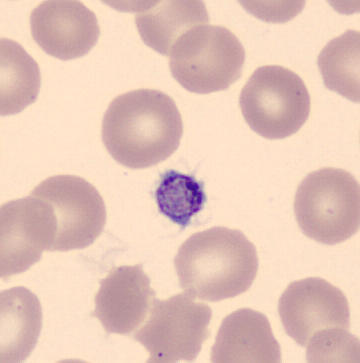360×363 px · CellaVision DM96 digital cell image.
Specimen: peripheral blood smear.
Classification: platelet (thrombocyte).